Bone marrow aspirate smear · 40× objective, oil immersion — 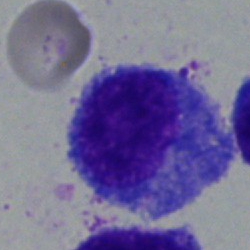

The cell type is progranulocyte.